Bone marrow aspirate smear. May-Grünwald-Giemsa stain. 250×250: 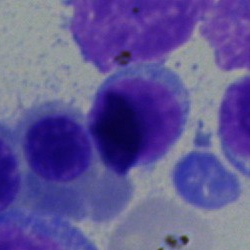
Cell type — lymphocyte.